Bone marrow aspirate smear: 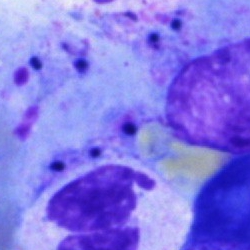Specimen: bone marrow smear.
Cell: artifact.